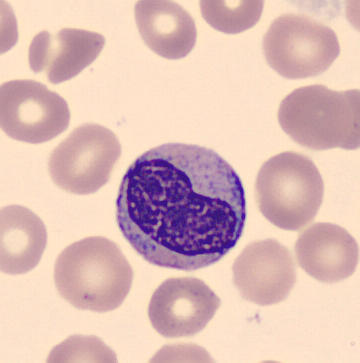Morphological class = metamyelocyte.